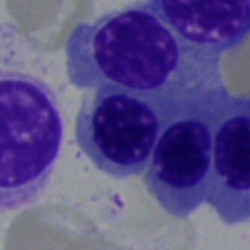A normoblast.